Bone marrow aspirate smear; cell of interest centered in the field — 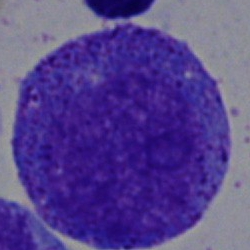
Impression — progranulocyte.